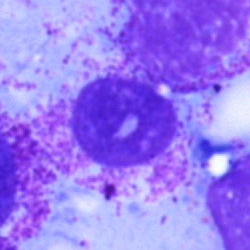

Cell — artifact.